Bone marrow aspirate smear.
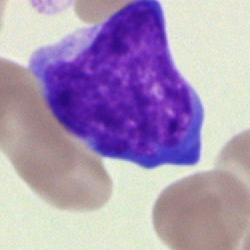

Lymphocyte.